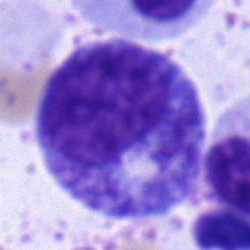 Morphology → myelocyte.